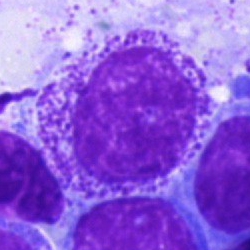

Showing a progranulocyte.